Bone marrow smear:
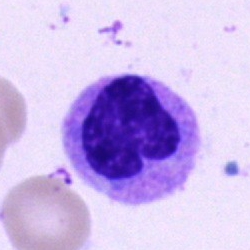 Classification = band neutrophil.